Bone marrow smear.
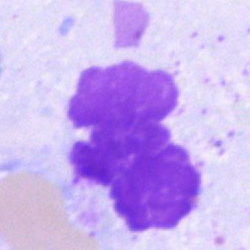
Specimen: bone marrow aspirate smear.
Cell type: artefact.